Bone marrow smear.
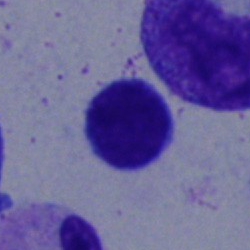Cell type — lymphocyte.